Bone marrow aspirate smear
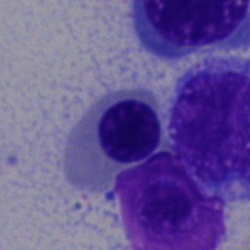 Specimen: bone marrow aspirate smear.
Cell type: erythroblast.
Lineage: erythroid.